MGG-stained; 40× oil immersion; bone marrow smear: 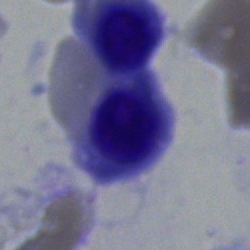

Showing a nucleated red cell.